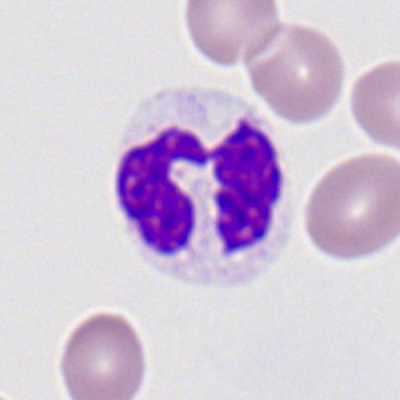

Impression → neutrophil (segmented).